MGG-stained · bone marrow smear: 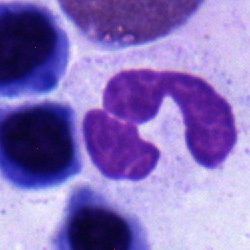
The cell shown is a neutrophil (segmented).